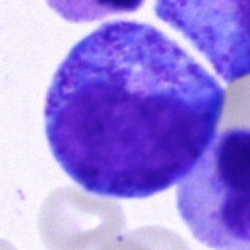

Specimen: bone marrow aspirate smear.
Cell type: progranulocyte.
Lineage: myeloid.